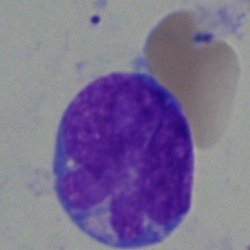
{"cell_type": "blast cell"}